MGG-stained. Bone marrow smear
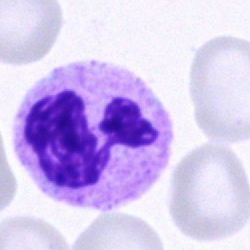
Q: Identify the cell.
A: Neutrophil (segmented).